Single-cell crop. Bone marrow smear: 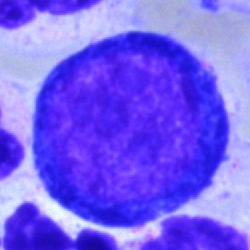
A proerythroblast.